Bone marrow aspirate smear.
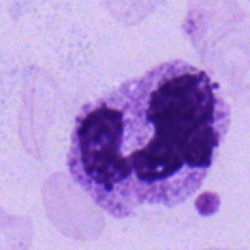

Cell — segmented neutrophil.